250×250 px; bone marrow aspirate smear; brightfield, 40× oil-immersion objective:
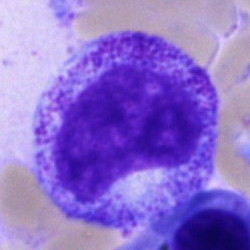

Morphological class = promyelocyte.